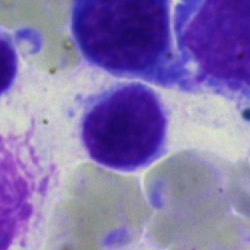 Q: Which cell type is shown here?
A: It is a lymphocyte.